May-Grünwald-Giemsa/Pappenheim stain; bone marrow smear; 250×250 px — 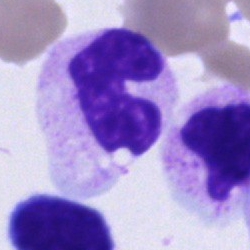
Cell type: polymorphonuclear neutrophil.